40× oil immersion. Bone marrow smear: 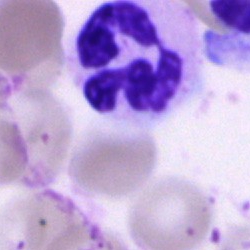 The cell shown is a neutrophil (segmented).